Brightfield microscopy, 40× oil immersion · Pappenheim-stained · bone marrow aspirate smear — 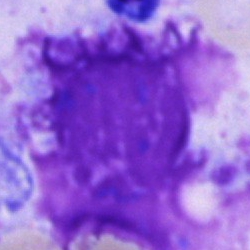An artefact.